40× oil immersion; bone marrow smear; cell of interest centered in the field: 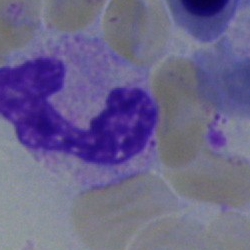

Cell at the center identified as a neutrophil (segmented).